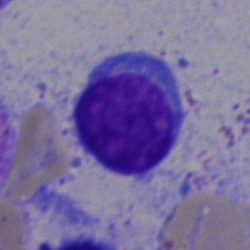{"cell_type": "lymphocyte", "lineage": "lymphoid"}